Bone marrow aspirate smear: 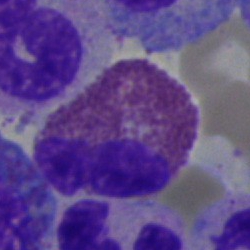
An eosinophil.